Brightfield microscopy, 40× oil immersion · bone marrow smear: 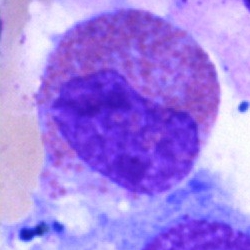{"cell_type": "eosinophil", "lineage": "myeloid"}